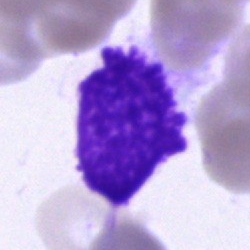
Q: What is shown here?
A: Artefact.